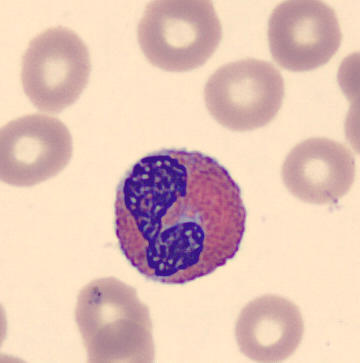Peripheral blood smear; single-cell crop.

Impression — eosinophil.